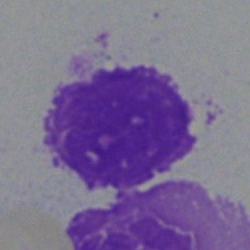

Bone marrow aspirate smear, cell at the center — artefact.